Bone marrow aspirate smear: 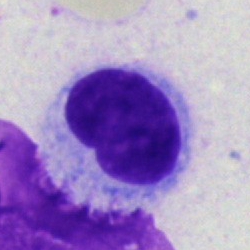 Impression → hairy cell.